Bone marrow smear · 250×250.
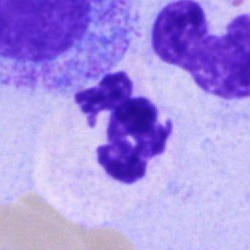

This is a neutrophil (segmented).